Bone marrow aspirate smear. Field centered on one cell
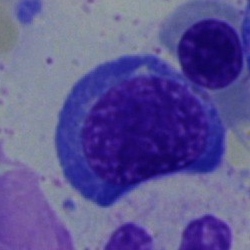 Q: What type of cell is this?
A: It is a nucleated red cell.